Field centered on one cell; bone marrow aspirate smear; May-Grünwald-Giemsa/Pappenheim stain
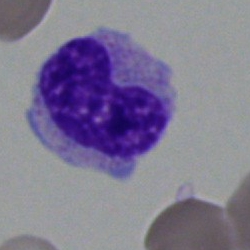
A stab cell.